Peripheral blood smear — 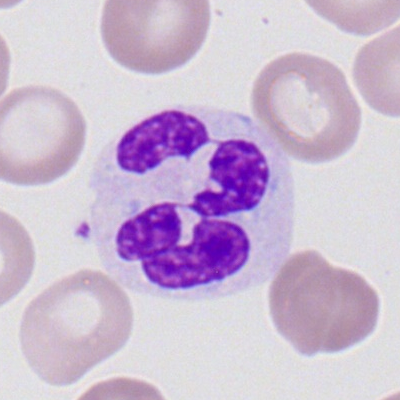

Cell type = neutrophil (segmented).